Peripheral blood smear:
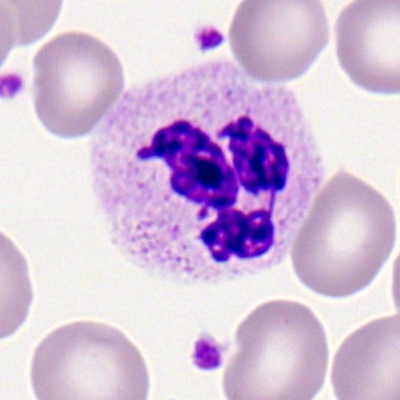 Impression → neutrophil (segmented).